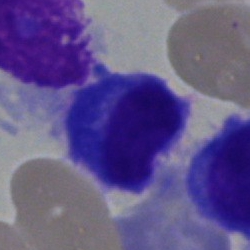

Q: What is shown here?
A: Plasmacyte.